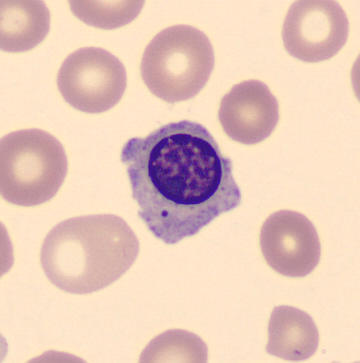 The classification is erythroblast.